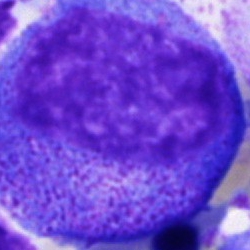

Specimen: bone marrow aspirate smear.
Classification: progranulocyte.